Bone marrow smear · May-Grünwald-Giemsa/Pappenheim stain: 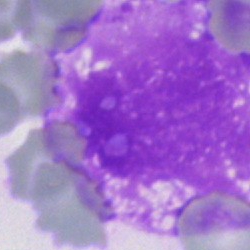 Q: What is shown here?
A: An artifact.